Field centered on one cell; 40× objective, oil immersion; bone marrow smear: 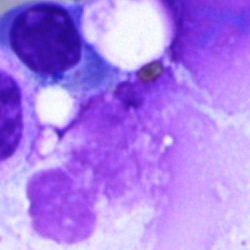 Q: What is shown here?
A: An artifact.